40× oil immersion; bone marrow aspirate smear
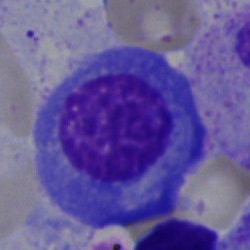
The classification is plasmacyte.